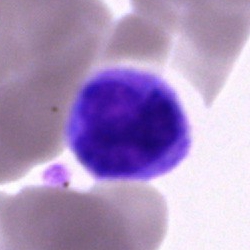 Morphology consistent with a monocyte.